Bone marrow smear; 40× oil immersion: 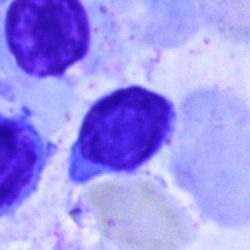

{"cell_type": "lymphocyte", "lineage": "lymphoid"}